Bone marrow aspirate smear; 250×250 — 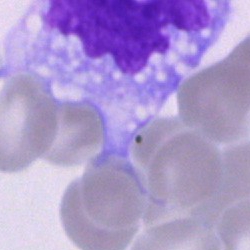
Specimen: bone marrow smear.
Classification: unidentifiable cell.